Bone marrow aspirate smear; 40× oil immersion; field centered on one cell.
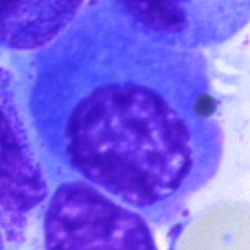 Cell type: plasmacyte.